Bone marrow smear · Pappenheim-stained
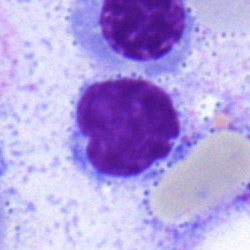Cell type — lymphocyte.